Bone marrow aspirate smear:
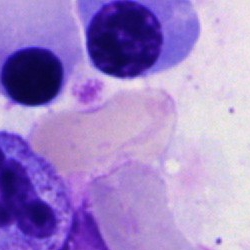Q: Which cell type is shown here?
A: A normoblast.